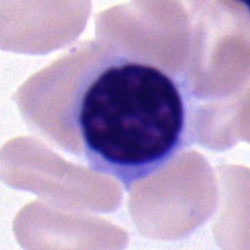

A nucleated red cell on a bone marrow smear.